Bone marrow smear — 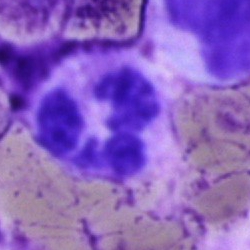Impression → neutrophil (segmented).